Bone marrow aspirate smear:
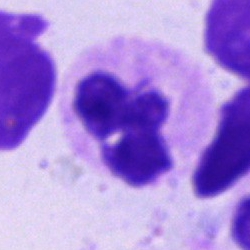 {"cell_type": "neutrophil (segmented)", "lineage": "myeloid"}